Bone marrow smear
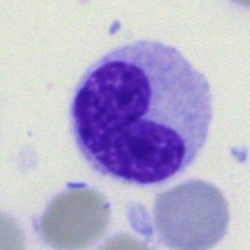 {"cell_type": "stab cell", "lineage": "myeloid"}